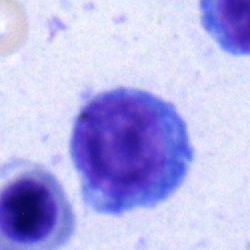
A lymphocyte on a bone marrow smear.